Bone marrow smear — 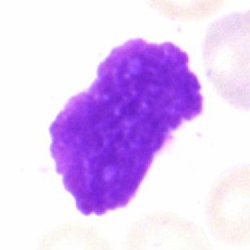Specimen: bone marrow smear.
Morphological class: artefact.